Bone marrow aspirate smear:
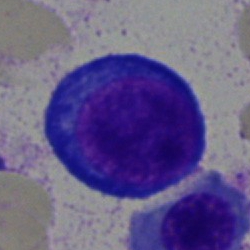{"cell_type": "proerythroblast"}